Bone marrow smear
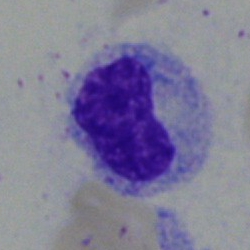 Cell — band-form neutrophil.